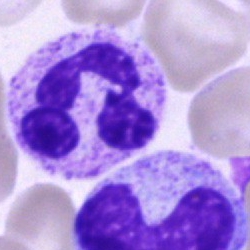Specimen: bone marrow aspirate smear.
Cell type: polymorphonuclear neutrophil.